Bone marrow smear.
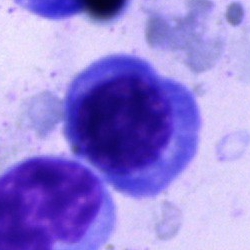

A nucleated red blood cell.